Peripheral blood smear
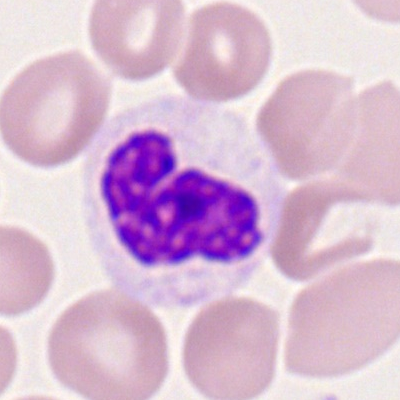 Q: Which cell type is shown here?
A: Segmented neutrophil.